Bone marrow aspirate smear: 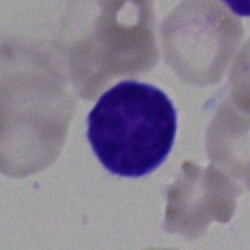

{"cell_type": "lymphocyte", "lineage": "lymphoid"}